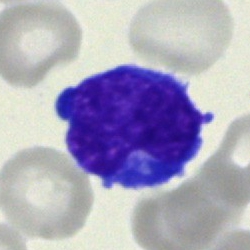
Q: Identify the cell.
A: Lymphocyte.